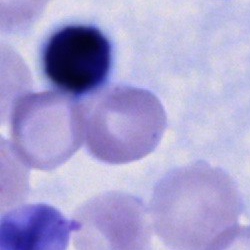
Specimen: bone marrow smear.
Classification: unidentifiable cell.